Bone marrow aspirate smear:
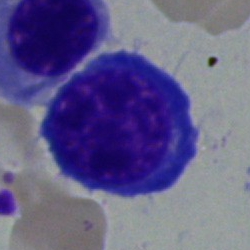 Morphology — nucleated red blood cell.